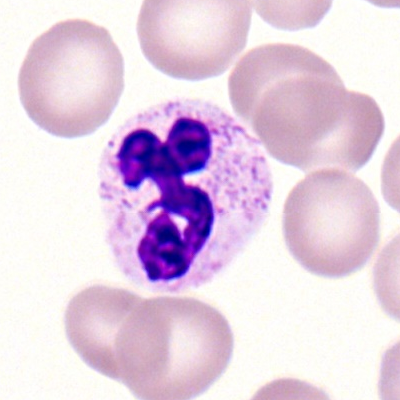 Cell — segmented neutrophil.